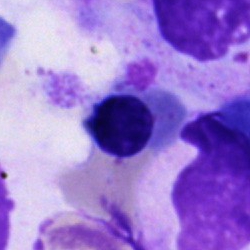
Morphological class — nucleated red cell.